Peripheral blood smear.
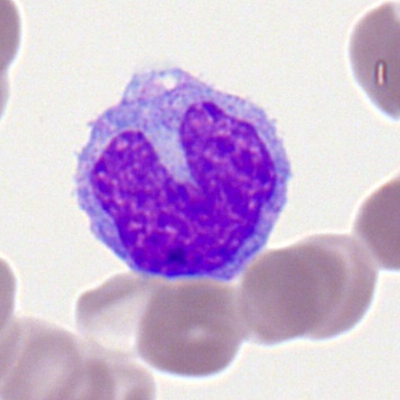 Morphology → monocyte.